Bone marrow smear.
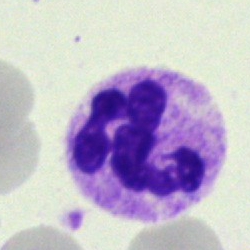
Cell at the center identified as a polymorphonuclear neutrophil.